May-Grünwald-Giemsa stain · bone marrow smear · cropped around one cell: 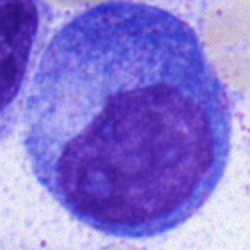Specimen: bone marrow smear.
Cell type: progranulocyte.